Bone marrow smear — 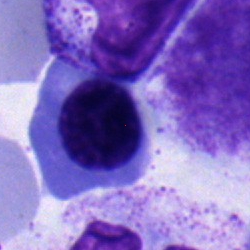

Cell at the center identified as a normoblast.